Bone marrow smear:
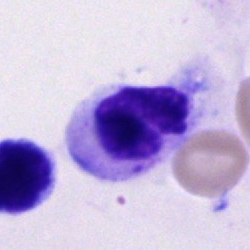 A polymorphonuclear neutrophil.